Bone marrow aspirate smear: 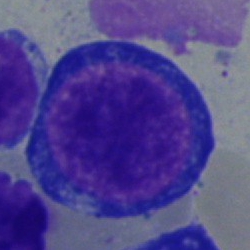Cell = pronormoblast.